MGG-stained · bone marrow aspirate smear — 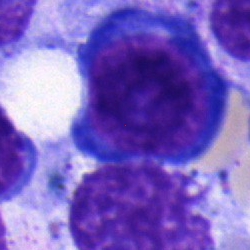

Q: What cell is this?
A: This is a proerythroblast.